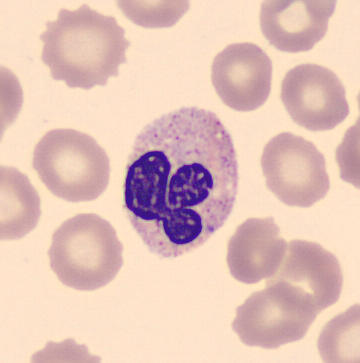
Image: Peripheral blood film.
Cell at the center identified as a polymorphonuclear neutrophil.